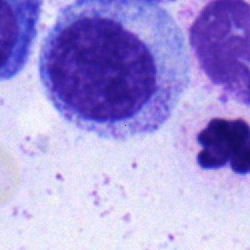Specimen: bone marrow smear.
Classification: myelocyte.
Lineage: myeloid.